Brightfield microscopy, 40× oil immersion · bone marrow smear · Pappenheim-stained: 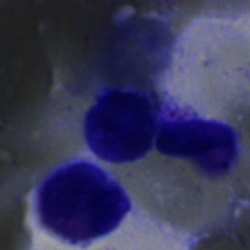 Cell = artefact.